Bone marrow smear · cropped around one cell: 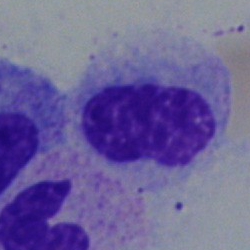

This is a metamyelocyte.